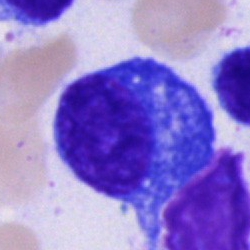

Specimen: bone marrow smear.
Morphological class: plasma cell.